Bone marrow smear. 40× objective, oil immersion.
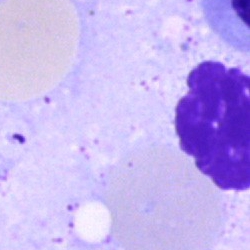Classification — artefact.